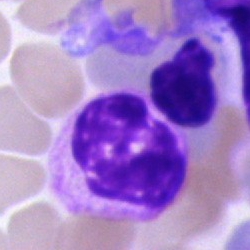

Morphological class — neutrophil (segmented).